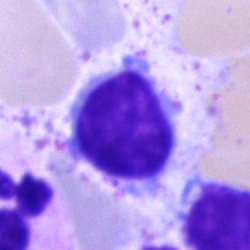 Cell = lymphocyte.